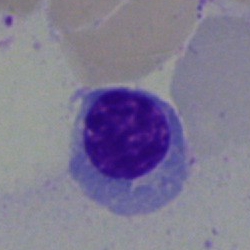

Q: Identify the cell.
A: This is a normoblast.